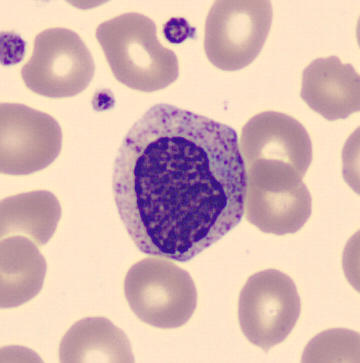 Identified as a metamyelocyte.

Imaged on a CellaVision DM96 analyser · peripheral blood film.